Image size 250×250; bone marrow aspirate smear:
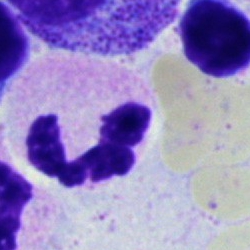Q: Which cell type is shown here?
A: Segmented neutrophil.